Bone marrow smear · Pappenheim-stained · brightfield, 40× oil-immersion objective:
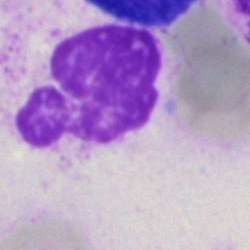

Morphology consistent with an artefact.